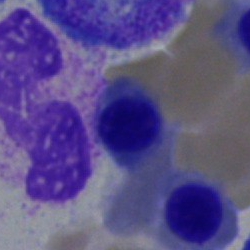
Morphology → normoblast.